Brightfield, 40× oil-immersion objective. Bone marrow aspirate smear — 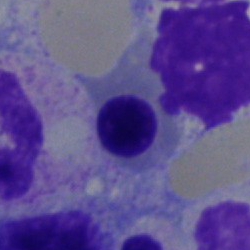

This is an erythroblast.